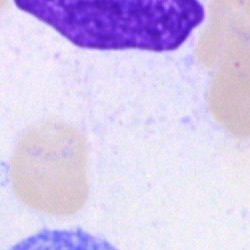Showing an artifact.